40× objective, oil immersion; bone marrow smear
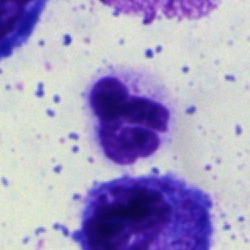
This is a segmented neutrophil.